Image size 250×250. 40× oil immersion. Bone marrow smear — 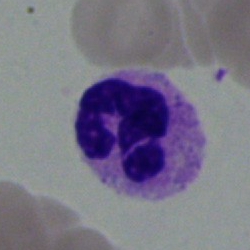{"cell_type": "polymorphonuclear neutrophil", "lineage": "myeloid"}